Bone marrow smear:
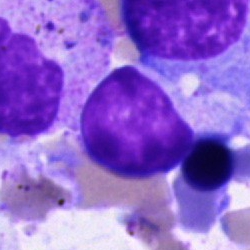
Impression — lymphocyte.